Bone marrow smear · cropped around one cell — 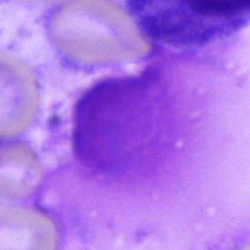
Specimen: bone marrow aspirate smear.
Morphological class: artefact.